Peripheral blood smear
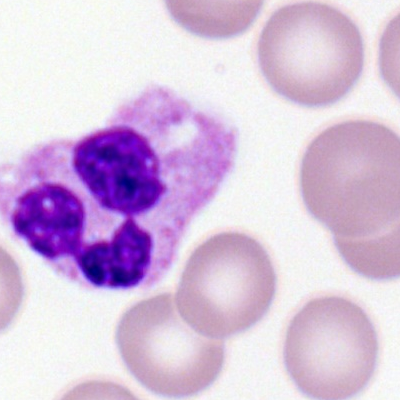 Specimen: peripheral blood smear.
Cell: segmented neutrophil.